Bone marrow smear · cell of interest centered in the field:
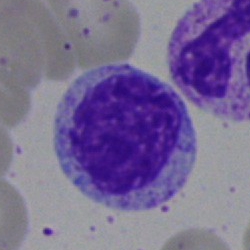
Morphological class — progranulocyte.